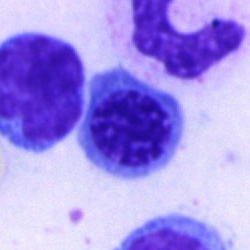Impression — nucleated red blood cell.